Bone marrow aspirate smear: 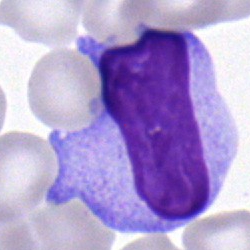Cell type: monocyte.